Cropped around one cell; bone marrow aspirate smear — 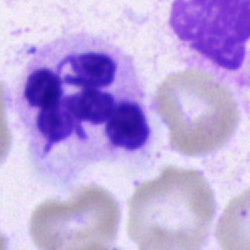 Q: Identify the cell.
A: A neutrophil (segmented).